250×250. Bone marrow smear
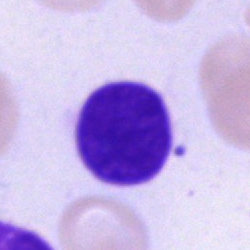

Impression — lymphocyte.